250×250; cell of interest centered in the field; bone marrow aspirate smear
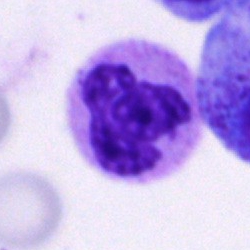 Q: Which cell type is shown here?
A: This is a segmented neutrophil.